Peripheral blood film
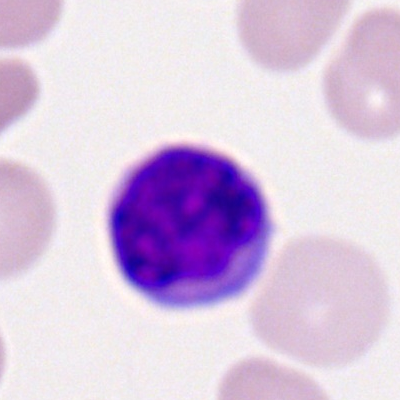The cell shown is a lymphocyte.